250×250 · bone marrow aspirate smear — 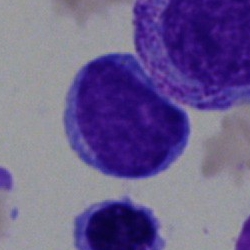
{"cell_type": "blast"}